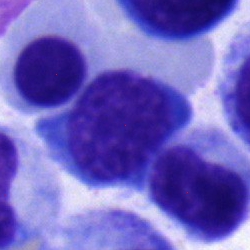

Normoblast.